40× objective, oil immersion. 250 by 250 pixels. Bone marrow smear:
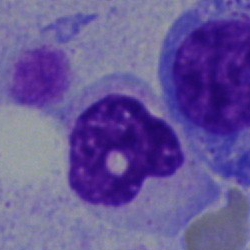 Segmented neutrophil.